Bone marrow aspirate smear — 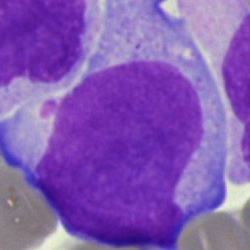

{"cell_type": "monocyte", "lineage": "myeloid"}